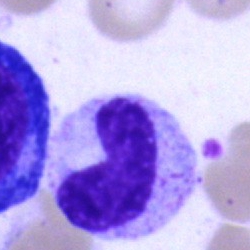Q: What cell is this?
A: A metamyelocyte.